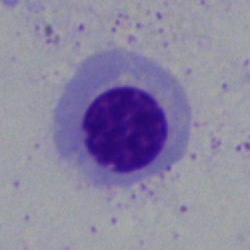
An erythroblast.